Bone marrow aspirate smear.
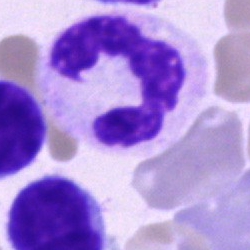A neutrophil (segmented).